Bone marrow aspirate smear: 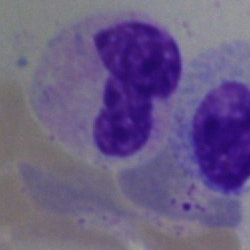

Impression — segmented neutrophil.